Image size 250×250. Bone marrow smear
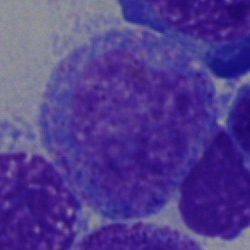 Specimen: bone marrow smear.
Morphological class: promyelocyte.